May-Grünwald-Giemsa stain; 250×250; bone marrow smear:
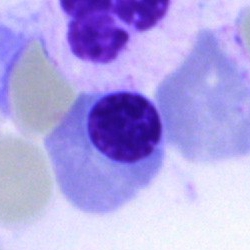

A nucleated red cell.